Field centered on one cell · 400×400 px · peripheral blood film:
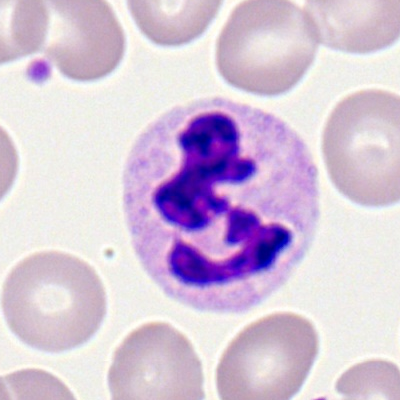The classification is segmented neutrophil.